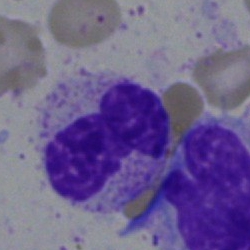 Cell type: band neutrophil.